May-Grünwald-Giemsa/Pappenheim stain · 250 by 250 pixels · bone marrow smear:
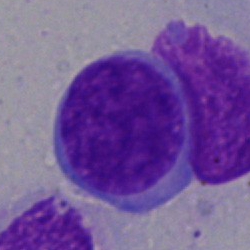Cell type: blast cell.